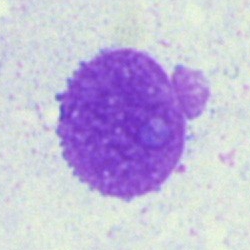Q: What is shown here?
A: This is an artifact.